Bone marrow aspirate smear; May-Grünwald-Giemsa stain
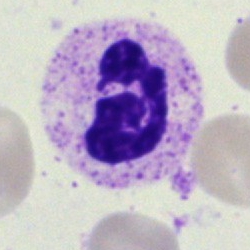
Neutrophil (segmented).